Field centered on one cell; bone marrow aspirate smear — 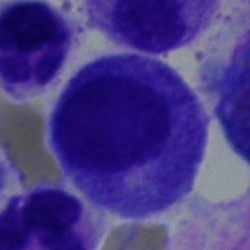 Cell type = myelocyte.